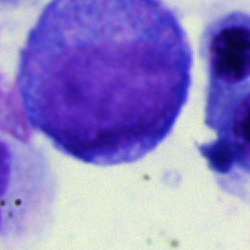Q: What is shown here?
A: A promyelocyte.